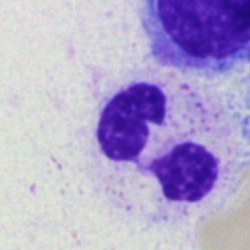 Impression → segmented neutrophil.